Single-cell crop · peripheral blood smear · CellaVision DM96 digital cell image:
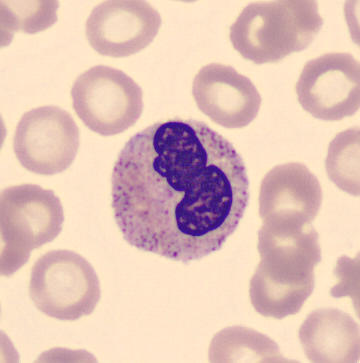
Showing a stab cell.